Bone marrow aspirate smear — 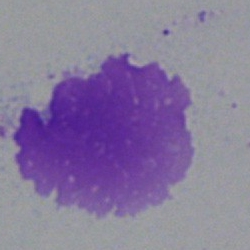Q: What is shown here?
A: An artifact.